Cell of interest centered in the field · peripheral blood smear:
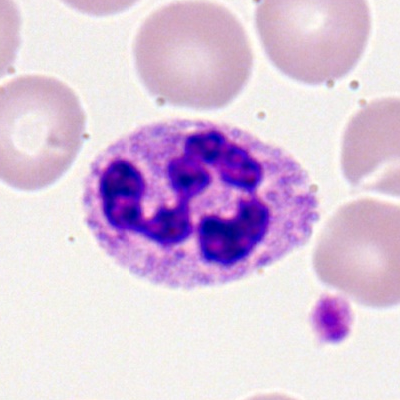 Classification — neutrophil (segmented).